Bone marrow smear
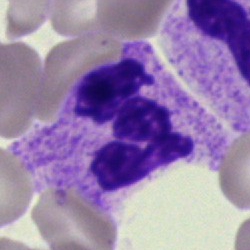

Q: What is the morphological classification of this cell?
A: A neutrophil (segmented).